Bone marrow smear:
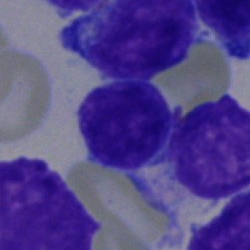 Morphology → blast.